Bone marrow aspirate smear
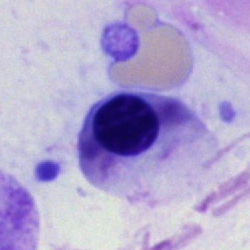
Cell at the center identified as a normoblast.